Bone marrow smear — 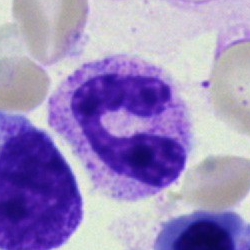

Specimen: bone marrow smear.
Cell type: polymorphonuclear neutrophil.
Lineage: myeloid.